Brightfield, 40× oil-immersion objective; bone marrow smear; May-Grünwald-Giemsa stain
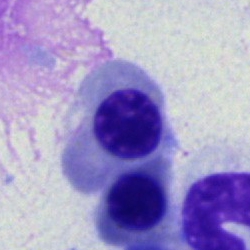Q: What cell is this?
A: It is a nucleated red cell.